Cell of interest centered in the field. Bone marrow smear.
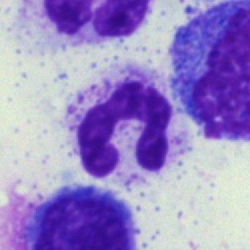Morphological class = polymorphonuclear neutrophil.